Bone marrow aspirate smear; Pappenheim-stained
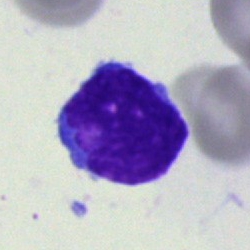
Impression → blast.